Cropped around one cell · bone marrow aspirate smear: 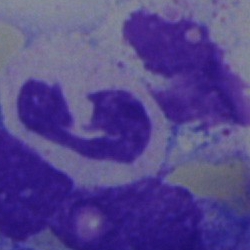
Specimen: bone marrow smear.
Classification: segmented neutrophil.